Bone marrow aspirate smear · 250 by 250 pixels
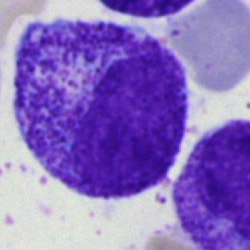

Morphological class — myelocyte.